Image size 250×250; brightfield microscopy, 40× oil immersion; bone marrow aspirate smear
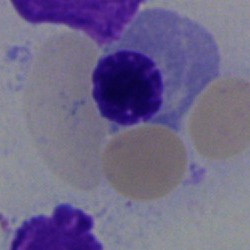

Morphology consistent with a nucleated red blood cell.